Bone marrow smear. Single-cell crop
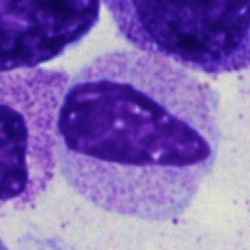 This is a myelocyte.